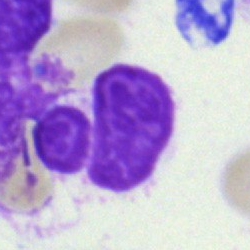

Morphology consistent with an artifact.